May-Grünwald-Giemsa stain · single-cell crop · bone marrow aspirate smear: 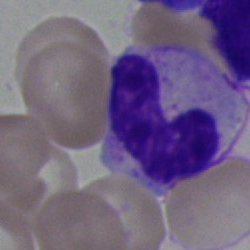
Q: Identify the cell.
A: Band-form neutrophil.